Bone marrow aspirate smear:
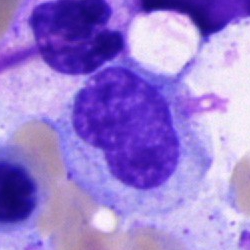Impression → metamyelocyte.